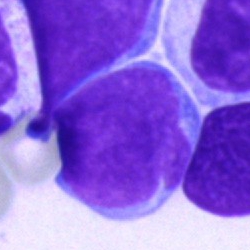Specimen: bone marrow smear.
Cell: blast.